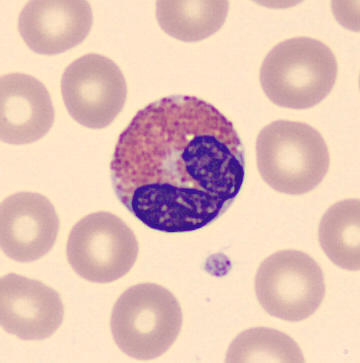 Acquisition: Peripheral blood film. Cell type: eosinophil.